Bone marrow smear; 250×250 — 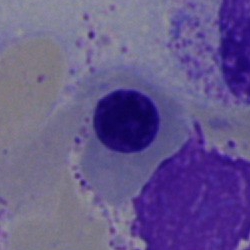 Cell = nucleated red cell.